Bone marrow aspirate smear; field centered on one cell: 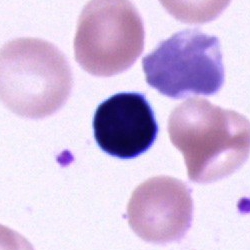
An unidentifiable cell.